Bone marrow aspirate smear
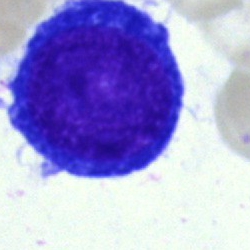Q: What is shown here?
A: Proerythroblast.